Peripheral blood film
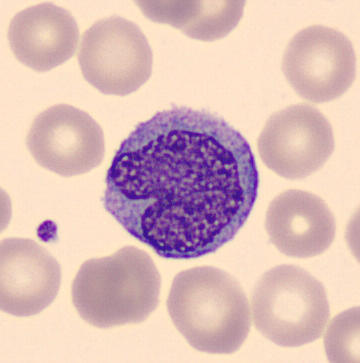Monocyte.